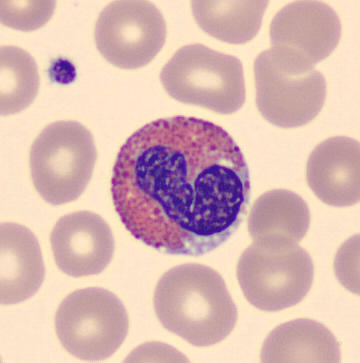Morphology consistent with an eosinophilic granulocyte. Image: 360×363 px. Peripheral blood film.